Peripheral blood film; cropped around one cell; 400×400 — 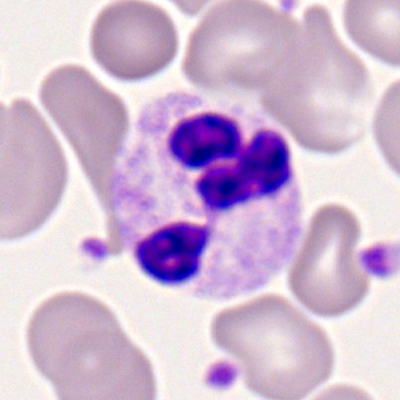Morphological class: neutrophil (segmented).